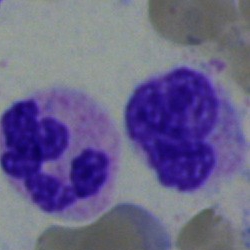 Impression — polymorphonuclear neutrophil.